Bone marrow smear:
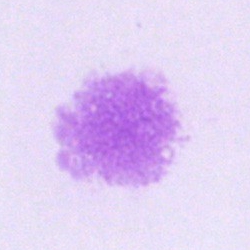An artifact.